Bone marrow smear — 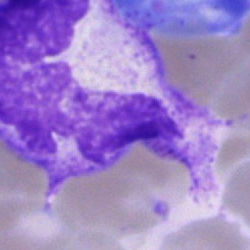

The cell shown is an artifact.